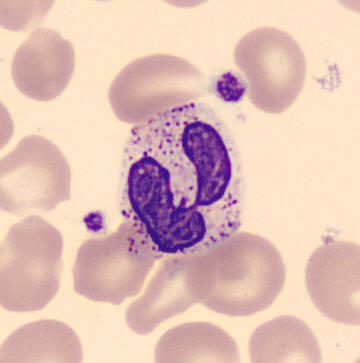From a peripheral blood smear: a neutrophil (segmented).